Bone marrow smear; 40× objective, oil immersion.
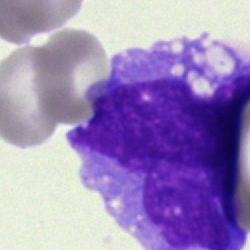Morphological class = monocyte.